Bone marrow aspirate smear:
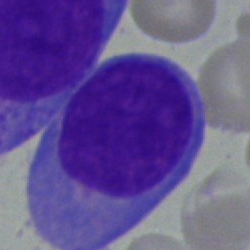This is a blast.